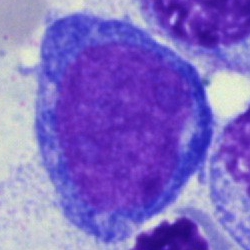
A proerythroblast.